Bone marrow aspirate smear; 40× objective, oil immersion:
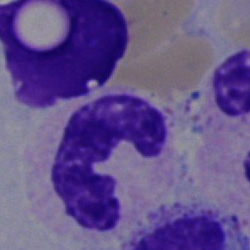Morphology consistent with a neutrophil (segmented).